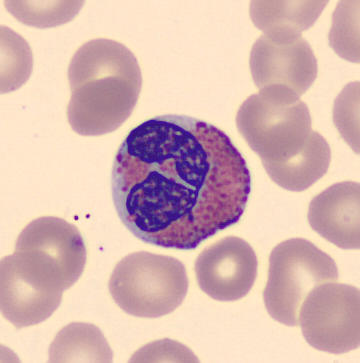360 by 363 pixels · peripheral blood smear.

The cell shown is an eosinophil.